400×400 px; brightfield, 100× oil-immersion objective; peripheral blood film:
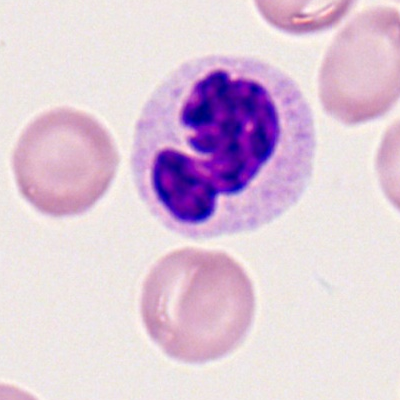

Specimen: peripheral blood film.
Cell: polymorphonuclear neutrophil.